Bone marrow smear:
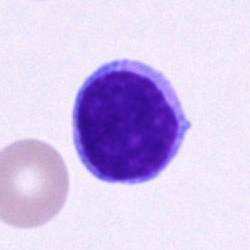Q: What is shown here?
A: It is a lymphocyte.